250×250. Bone marrow smear:
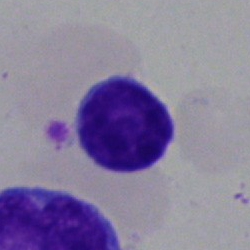 Q: What type of cell is this?
A: This is a lymphocyte.